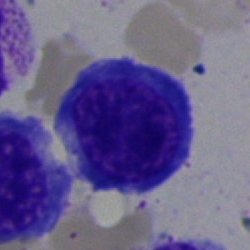

Morphology consistent with a nucleated red cell.